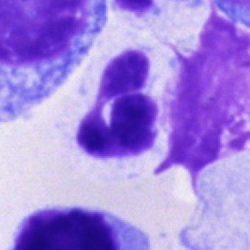
The cell shown is a segmented neutrophil.